Bone marrow aspirate smear
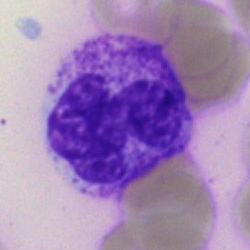{"cell_type": "band neutrophil", "lineage": "myeloid"}